40× objective, oil immersion · bone marrow aspirate smear · May-Grünwald-Giemsa stain:
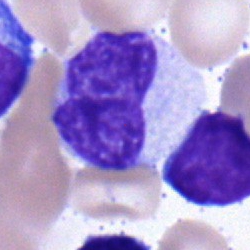

This is a stab cell.